Bone marrow aspirate smear:
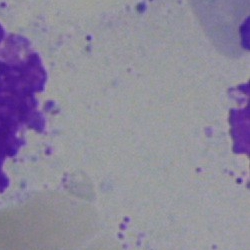 Classification — artifact.